Bone marrow smear
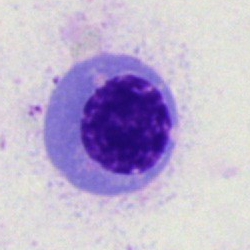

Morphological class: nucleated red blood cell.